Bone marrow smear — 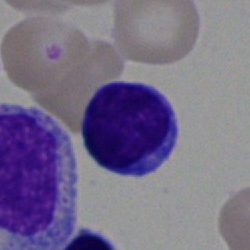Cell at the center identified as a lymphocyte.